Bone marrow smear
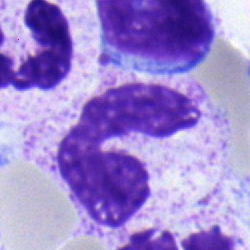

Q: What is the morphological classification of this cell?
A: A polymorphonuclear neutrophil.